Bone marrow smear:
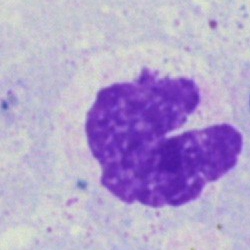

Cell at the center identified as an artifact.